Bone marrow smear.
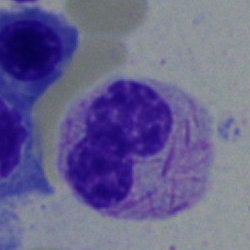

Q: What is shown here?
A: This is a metamyelocyte.